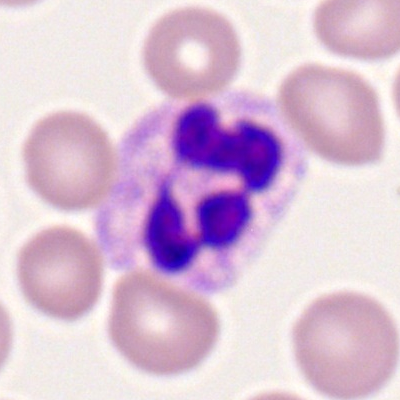 Single-cell crop from a peripheral blood smear: neutrophil (segmented).